Cell of interest centered in the field. Bone marrow smear — 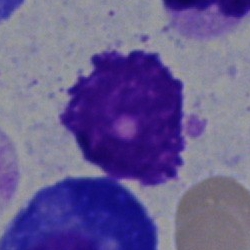
Cell: artifact.